Bone marrow smear · cropped around one cell: 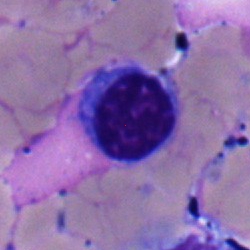Morphological class — lymphocyte.